250 by 250 pixels; bone marrow aspirate smear: 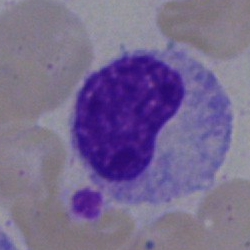
Morphology consistent with a metamyelocyte.